Bone marrow smear:
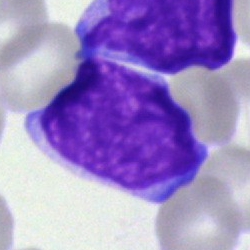

Impression → blast cell.